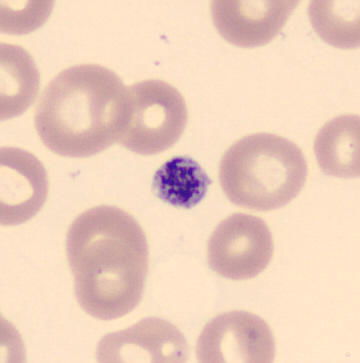

A platelet (thrombocyte). Peripheral blood film · 360×363.